Bone marrow aspirate smear.
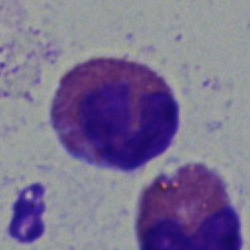
Showing an eosinophilic granulocyte.